Bone marrow aspirate smear: 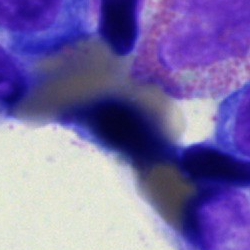
Cell = artifact.